Bone marrow smear; 40× oil immersion — 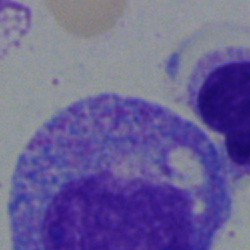Q: What cell is this?
A: A promyelocyte.